Bone marrow aspirate smear. Cell of interest centered in the field
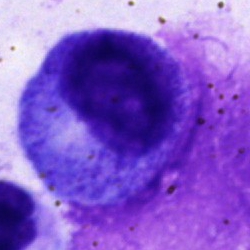 Morphology → progranulocyte.